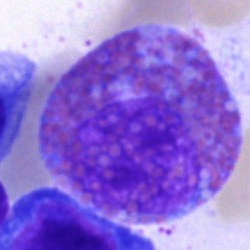
Specimen: bone marrow aspirate smear.
Cell type: eosinophilic granulocyte.